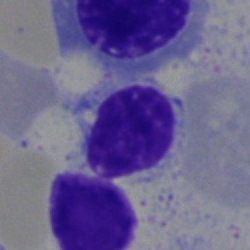Cell at the center identified as an artifact.